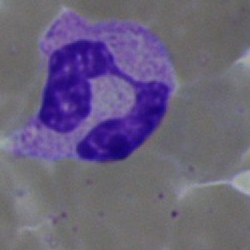Specimen: bone marrow smear.
Cell type: neutrophil (segmented).